40× oil immersion; bone marrow smear; May-Grünwald-Giemsa/Pappenheim stain.
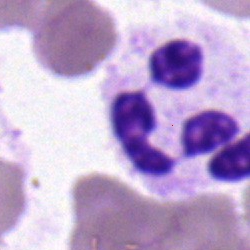

A segmented neutrophil.